Image size 400×400 · peripheral blood smear · Romanowsky-type stain: 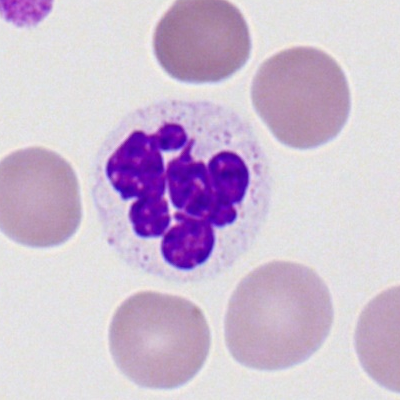Specimen: peripheral blood film.
Classification: neutrophil (segmented).